Bone marrow smear: 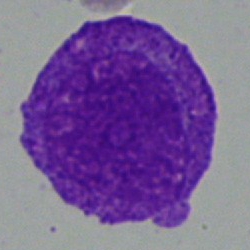Morphology consistent with a blast cell.